250 by 250 pixels. Bone marrow smear
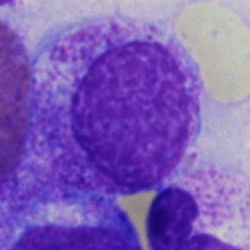 Cell at the center identified as a myelocyte.